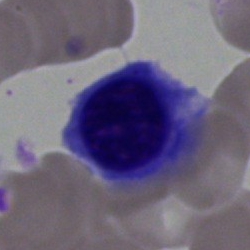
Specimen: bone marrow smear.
Morphological class: normoblast.
Lineage: erythroid.